Peripheral blood smear · Romanowsky-type stain: 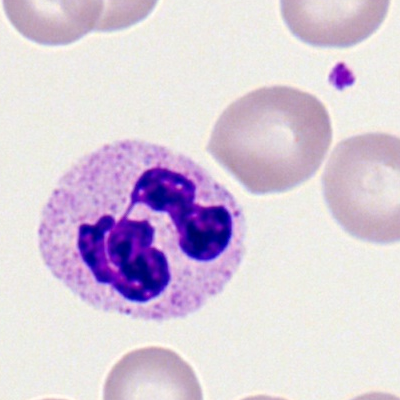
Cell: polymorphonuclear neutrophil.